Cell of interest centered in the field; bone marrow smear; 250 by 250 pixels
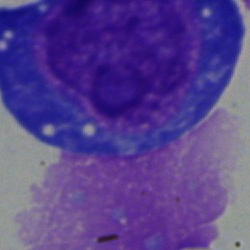 Cell — proerythroblast.